Romanowsky stain; peripheral blood film: 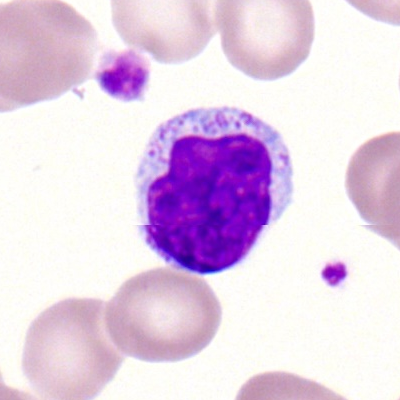Q: What is the morphological classification of this cell?
A: This is a lymphocyte.